Bone marrow smear; cell of interest centered in the field; May-Grünwald-Giemsa/Pappenheim stain.
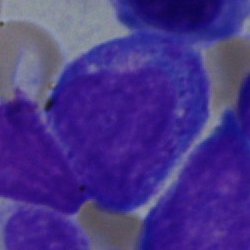

Morphology consistent with a progranulocyte.